Cell of interest centered in the field; bone marrow smear; 250×250 px
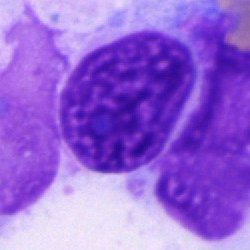

{"cell_type": "unidentifiable cell"}